Single-cell crop · bone marrow aspirate smear:
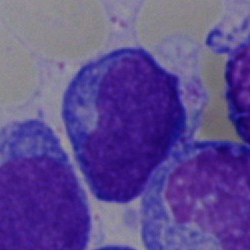 A lymphocyte.